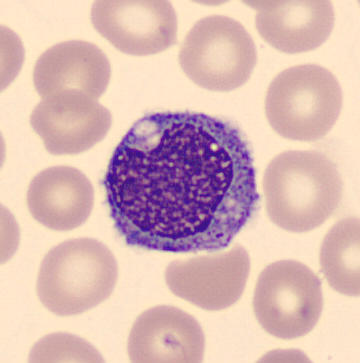 Morphology consistent with a monocyte.